Bone marrow smear.
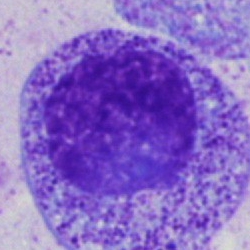Showing a progranulocyte.